Bone marrow smear · image size 250×250
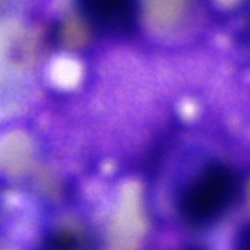Artifact.